May-Grünwald-Giemsa stain · bone marrow aspirate smear:
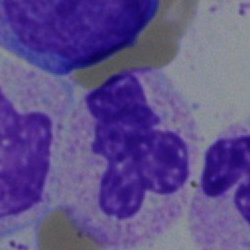

Showing a segmented neutrophil.